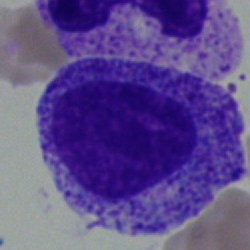

Specimen: bone marrow smear.
Classification: myelocyte.
Lineage: myeloid.